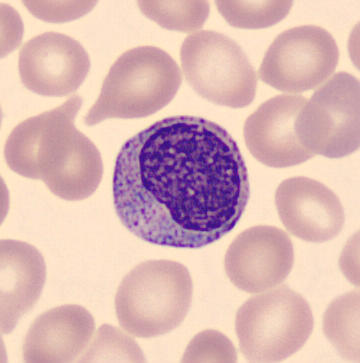Peripheral blood film.

Identified as a metamyelocyte.